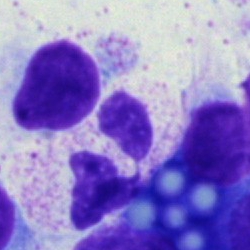Showing a polymorphonuclear neutrophil.